Brightfield microscopy, 40× oil immersion; bone marrow smear — 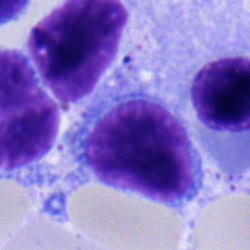 Q: What is the morphological classification of this cell?
A: A lymphocyte.